Field centered on one cell. Bone marrow smear: 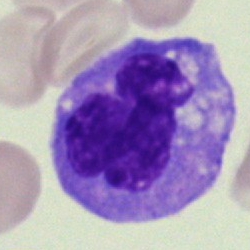
Q: What cell is this?
A: This is a monocyte.